Bone marrow smear — 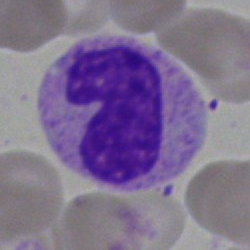 Classification — stab cell.